250×250; bone marrow smear
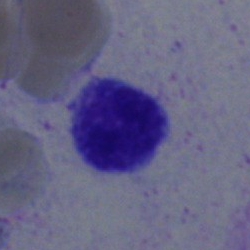
Cell: lymphocyte.